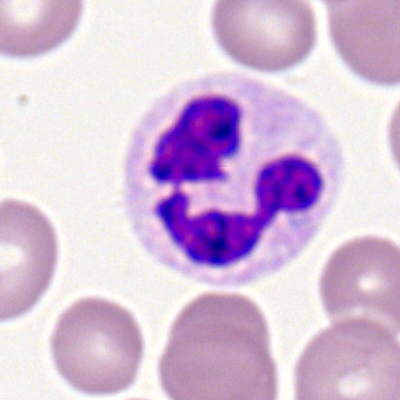

Q: What is shown here?
A: It is a neutrophil (segmented).